Bone marrow aspirate smear; 250 by 250 pixels
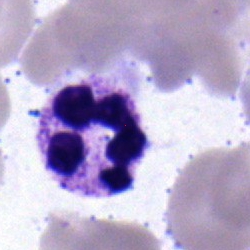

Morphological class: segmented neutrophil.